Bone marrow aspirate smear: 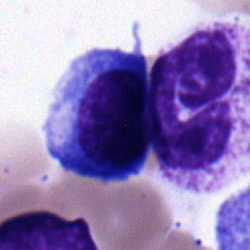An erythroblast.